MGG-stained; bone marrow aspirate smear:
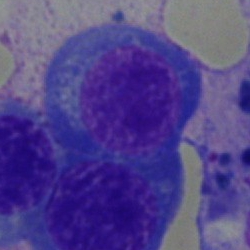 Q: Identify the cell.
A: It is a normoblast.